Peripheral blood smear: 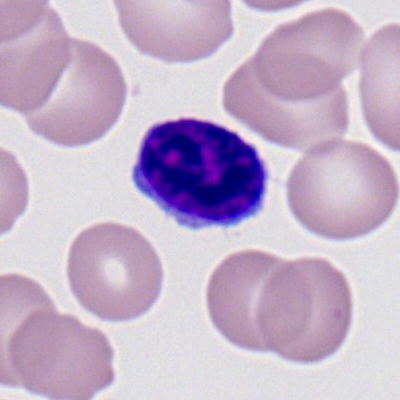

Specimen: peripheral blood film.
Cell type: lymphocyte.